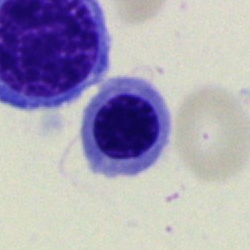
Impression — nucleated red cell.